Bone marrow smear · 40× objective, oil immersion · May-Grünwald-Giemsa/Pappenheim stain:
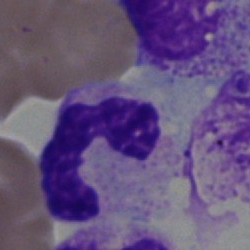
Cell: polymorphonuclear neutrophil.